Bone marrow aspirate smear:
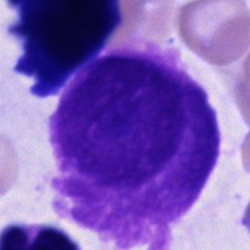A plasmacyte.